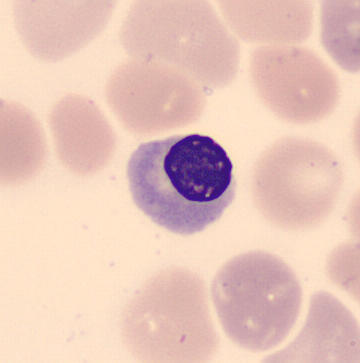 Q: What is the morphological classification of this cell?
A: This is a normoblast.